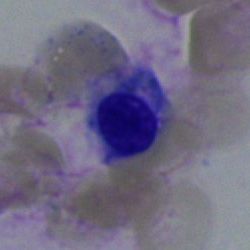{"cell_type": "nucleated red blood cell"}